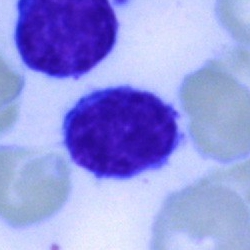 This is a lymphocyte.